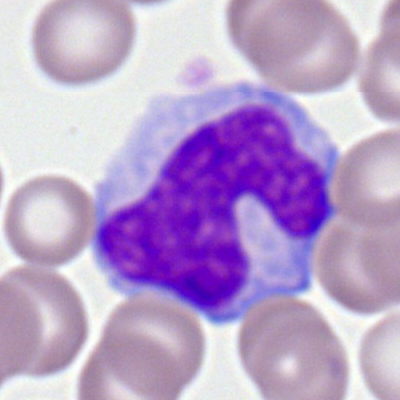 The classification is monocyte.